Bone marrow aspirate smear — 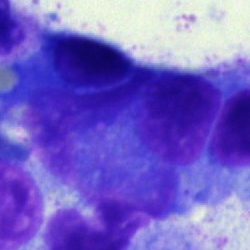Classification — unidentifiable cell.